Image size 250×250. Bone marrow aspirate smear — 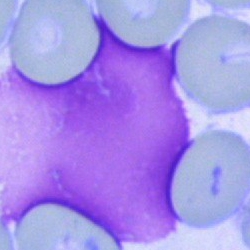

Cell at the center identified as an artifact.